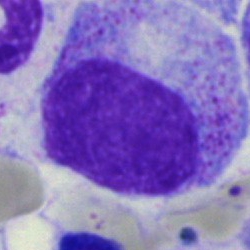Specimen: bone marrow smear.
Cell type: promyelocyte.
Lineage: myeloid.